Bone marrow aspirate smear.
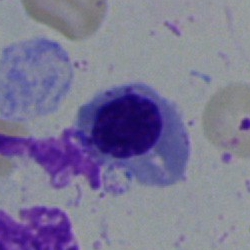Impression → nucleated red blood cell.